Brightfield microscopy, 40× oil immersion. Bone marrow aspirate smear.
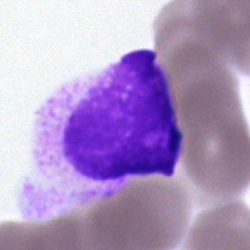Specimen: bone marrow aspirate smear.
Cell type: artefact.